40× oil immersion · cell of interest centered in the field · bone marrow smear: 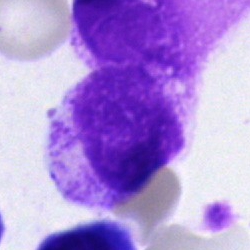 Impression — artefact.